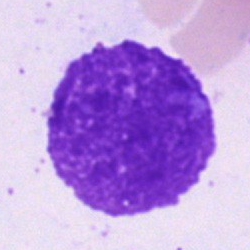 Single-cell crop from a bone marrow smear: artefact.